MGG-stained. 250×250 px. Bone marrow aspirate smear: 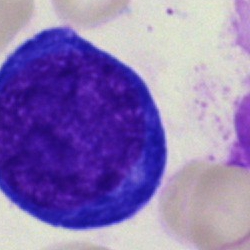 This is a pronormoblast.